Bone marrow aspirate smear · 250×250 px · May-Grünwald-Giemsa stain: 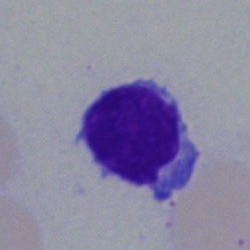

Impression → lymphocyte.